Cell of interest centered in the field · May-Grünwald-Giemsa/Pappenheim stain · bone marrow aspirate smear:
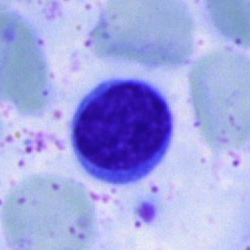
Impression → lymphocyte.